Bone marrow smear; 250×250; cell of interest centered in the field — 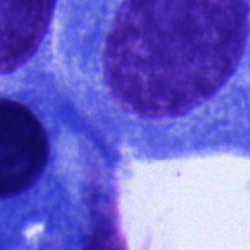

A plasma cell.